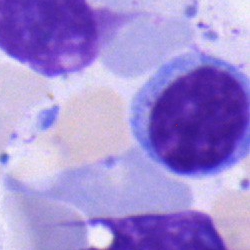Single-cell crop from a bone marrow smear: lymphocyte.